250 by 250 pixels; cropped around one cell; bone marrow smear — 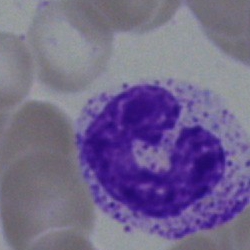 Specimen: bone marrow aspirate smear.
Cell type: stab cell.
Lineage: myeloid.